Brightfield microscopy, 40× oil immersion. Bone marrow smear. 250 by 250 pixels.
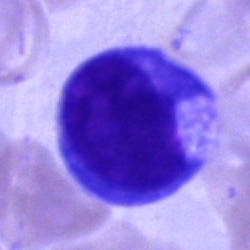Showing a blast cell.